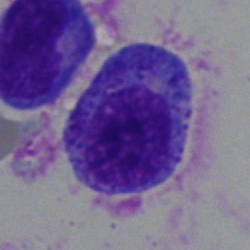
Showing a promyelocyte.